Bone marrow aspirate smear · brightfield, 40× oil-immersion objective · image size 250×250:
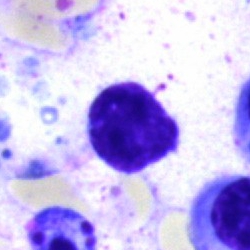
Specimen: bone marrow smear.
Morphological class: lymphocyte.